Bone marrow aspirate smear · cropped around one cell — 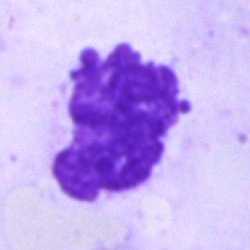

Q: What is shown here?
A: Artifact.